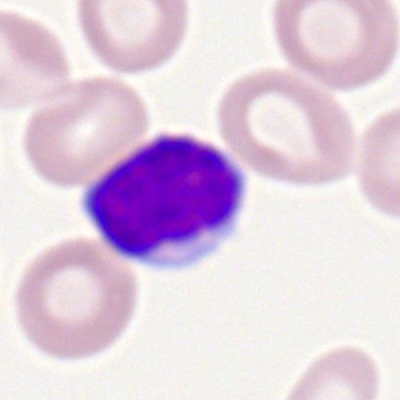

Specimen: peripheral blood smear.
Morphological class: typical lymphocyte.
Lineage: lymphoid.